Romanowsky-type stain. 400×400. Peripheral blood smear
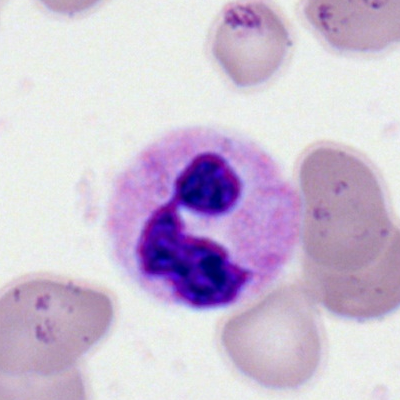

Cell at the center identified as a neutrophil (segmented).